Peripheral blood smear:
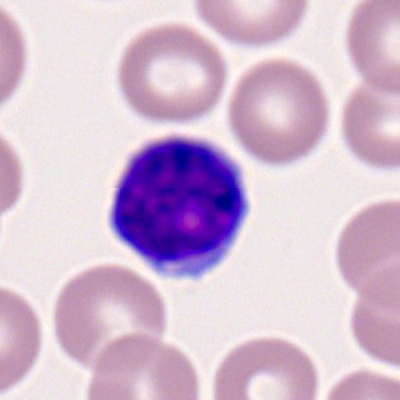 The cell shown is a typical lymphocyte.